Bone marrow smear: 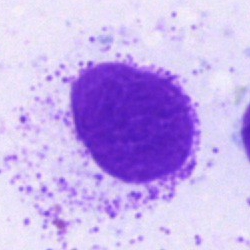
The cell shown is an artefact.